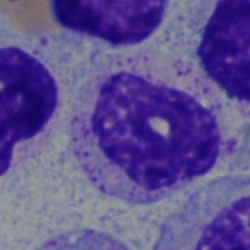 Q: Identify the cell.
A: A stab cell.